Bone marrow aspirate smear · cell of interest centered in the field — 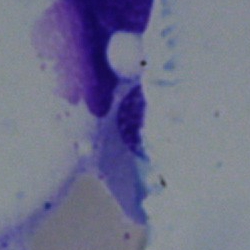

Specimen: bone marrow aspirate smear.
Cell type: artefact.